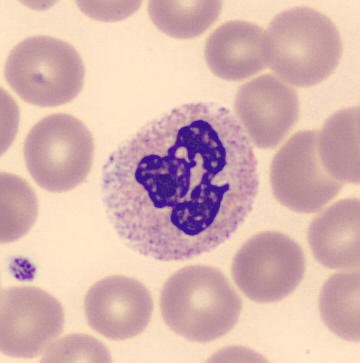
Morphology → polymorphonuclear neutrophil. Image: Peripheral blood film. May-Grünwald-Giemsa-stained.